Bone marrow aspirate smear: 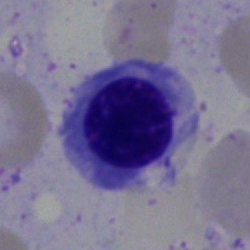

Showing an erythroblast.